Bone marrow smear; brightfield microscopy, 40× oil immersion: 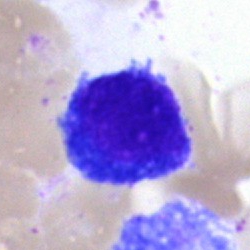
Cell = normoblast.